40× objective, oil immersion; MGG-stained; bone marrow smear
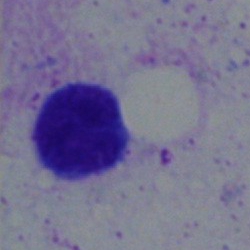
Morphological class — lymphocyte.